Bone marrow smear:
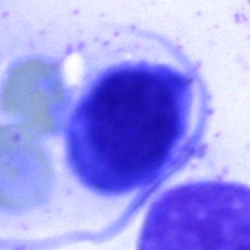
The morphological class is unidentifiable cell.